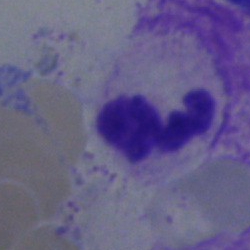
This is a neutrophil (segmented).